Bone marrow aspirate smear. 250×250
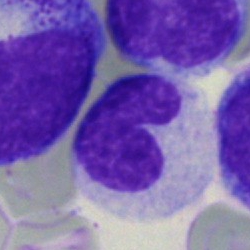 Band neutrophil.